Bone marrow smear — 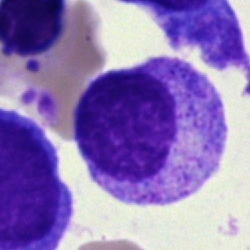 A myelocyte.